Bone marrow smear — 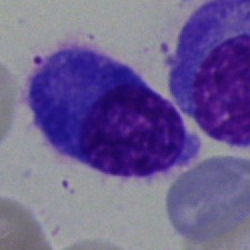This is a plasma cell.